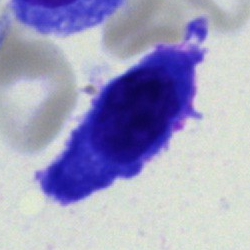Classification — plasmacyte.